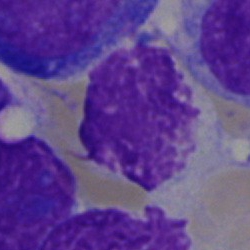Cell type — artifact.